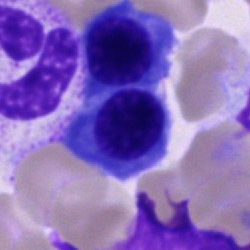

This is a normoblast.